MGG-stained; bone marrow aspirate smear: 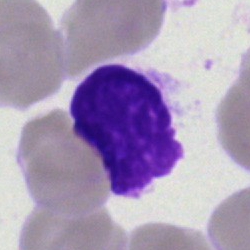
Classification = artefact.